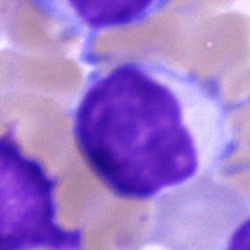 Lymphocyte.